Romanowsky-type stain · peripheral blood film · cell of interest centered in the field
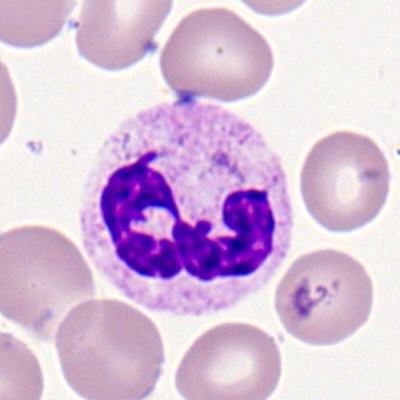 Polymorphonuclear neutrophil.